Bone marrow aspirate smear.
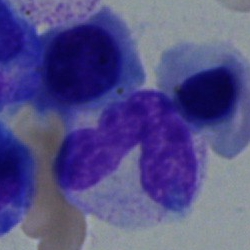Q: What type of cell is this?
A: A neutrophil (band).